250×250 · bone marrow smear: 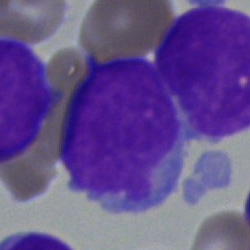 A blast.